Bone marrow smear — 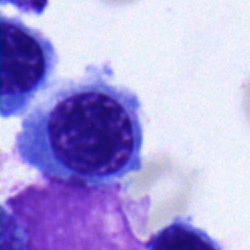
This is an erythroblast.